Peripheral blood smear.
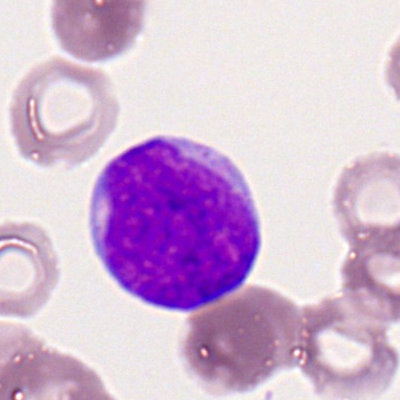Cell: myeloid blast.